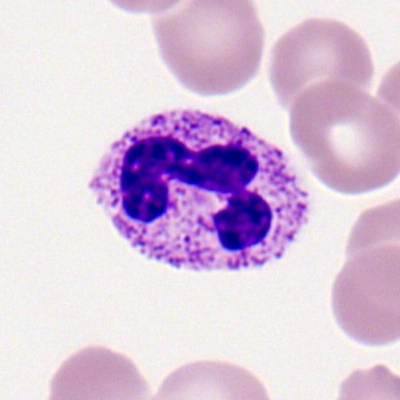
Specimen: peripheral blood smear.
Cell: neutrophil (segmented).